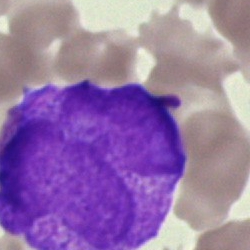

Specimen: bone marrow smear.
Classification: blast.